Bone marrow aspirate smear.
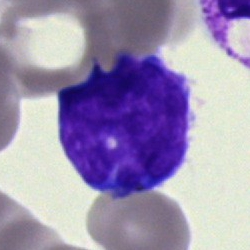
Cell type: blast cell.